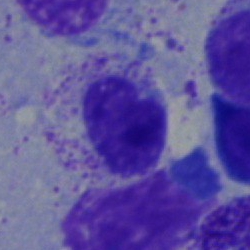{"cell_type": "metamyelocyte", "lineage": "myeloid"}